Bone marrow aspirate smear
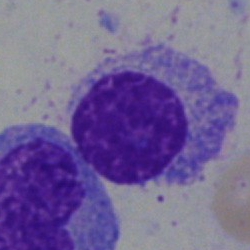Specimen: bone marrow smear.
Morphological class: plasmacyte.
Lineage: lymphoid.